Bone marrow smear.
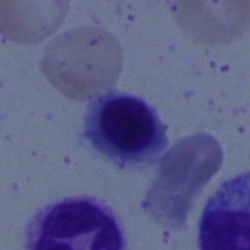Morphology consistent with a nucleated red blood cell.